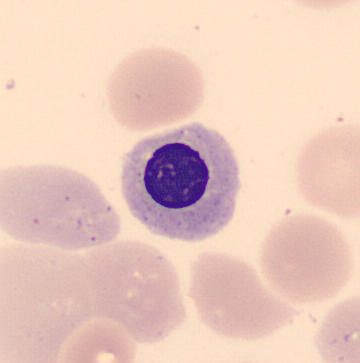
Peripheral blood smear.
Cell type: nucleated red cell.